Bone marrow aspirate smear · May-Grünwald-Giemsa stain.
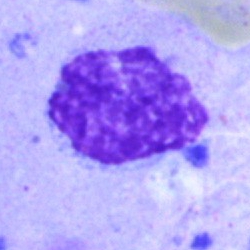
Classification: artifact.